250 by 250 pixels · bone marrow aspirate smear — 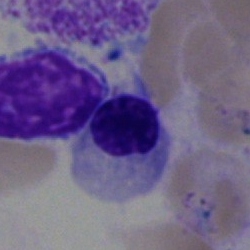
Specimen: bone marrow smear.
Cell type: normoblast.
Lineage: erythroid.